Bone marrow aspirate smear — 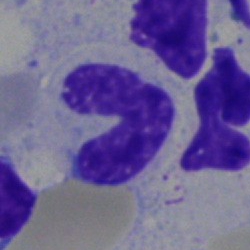
Specimen: bone marrow aspirate smear.
Classification: neutrophil (band).
Lineage: myeloid.